Pappenheim-stained; bone marrow smear.
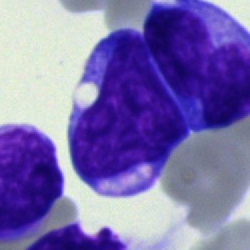 Cell type = blast.